Bone marrow smear — 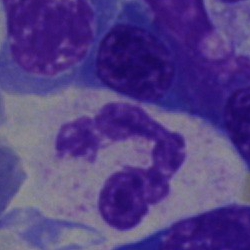 Specimen: bone marrow smear.
Morphological class: neutrophil (segmented).